Bone marrow aspirate smear.
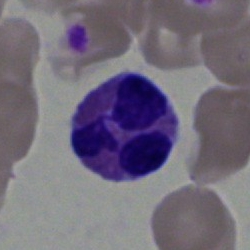 {"cell_type": "eosinophil", "lineage": "myeloid"}